Bone marrow aspirate smear · May-Grünwald-Giemsa/Pappenheim stain · 40× objective, oil immersion — 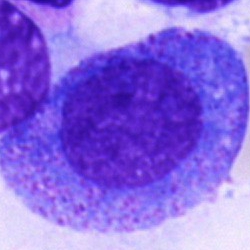

Cell = progranulocyte.